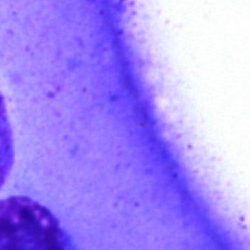Morphology — artifact.